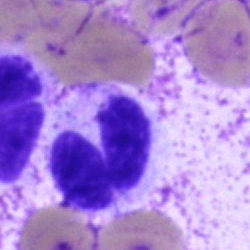Morphology — polymorphonuclear neutrophil.